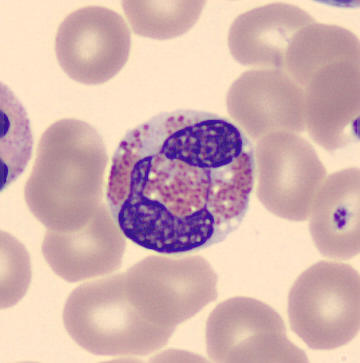
This is an eosinophilic granulocyte.